Bone marrow smear: 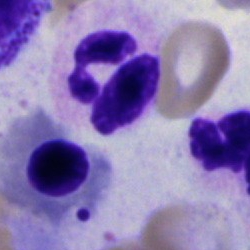

Cell at the center identified as a segmented neutrophil.